Bone marrow smear: 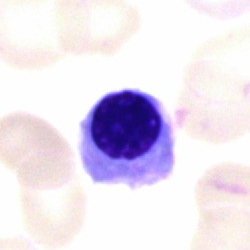

{"cell_type": "nucleated red cell", "lineage": "erythroid"}